Field centered on one cell · 250 by 250 pixels · bone marrow smear:
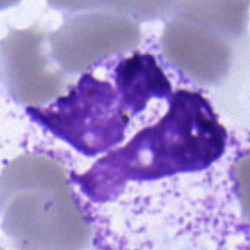
Showing a segmented neutrophil.